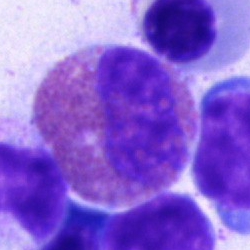Showing an eosinophil.